Bone marrow aspirate smear.
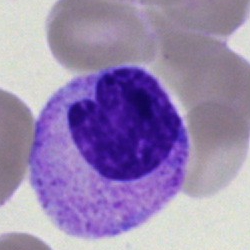
Metamyelocyte.